250×250. Bone marrow smear. Field centered on one cell.
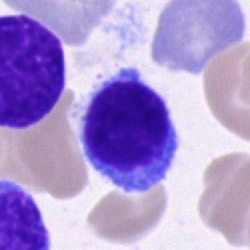 This is a lymphocyte.